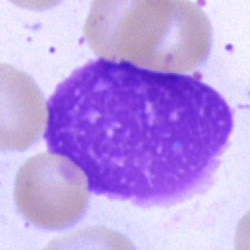An artefact.